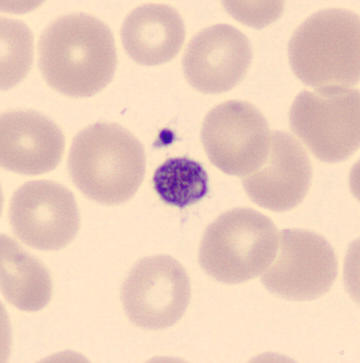
Classification: platelet (thrombocyte).